Peripheral blood film:
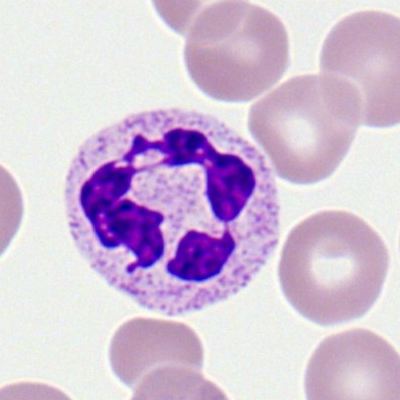
Cell: segmented neutrophil.